Bone marrow aspirate smear · single-cell crop · image size 250×250 — 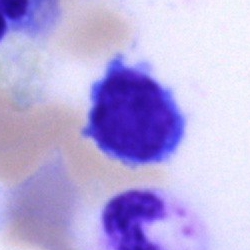 A lymphocyte.